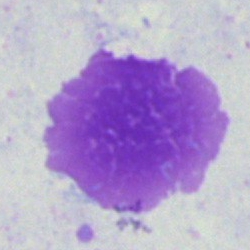 {"cell_type": "artifact"}